Bone marrow smear
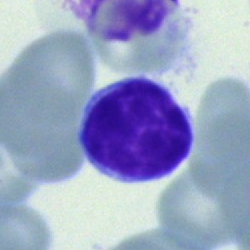
Showing a lymphocyte.